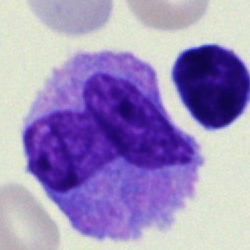
Morphology — monocyte.